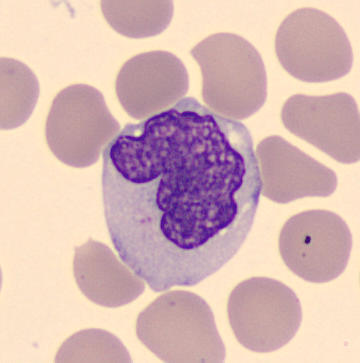

Showing a monocyte.